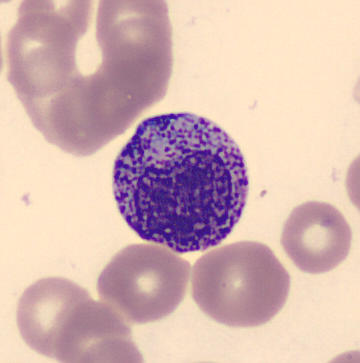

Impression → metamyelocyte.
Image: Image size 360×363. Peripheral blood film.